Bone marrow aspirate smear.
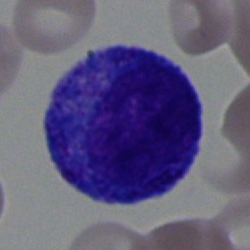 Cell at the center identified as a promyelocyte.